Bone marrow smear:
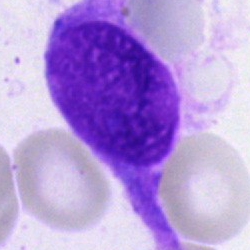 The cell shown is an artefact.